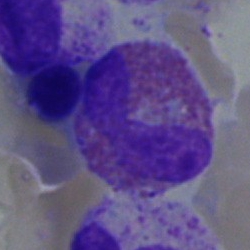
Q: Identify the cell.
A: An eosinophilic granulocyte.